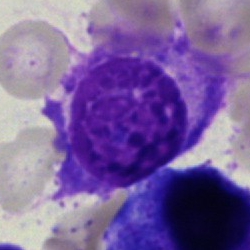Single-cell crop from a bone marrow smear: plasmacyte.